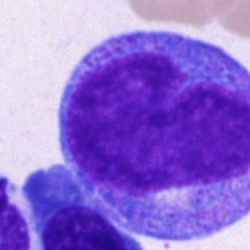 Morphology → progranulocyte.